Bone marrow smear
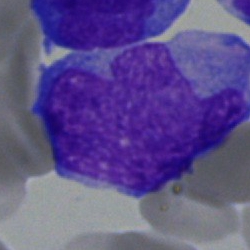
Q: What is shown here?
A: A blast.